Field centered on one cell · bone marrow smear.
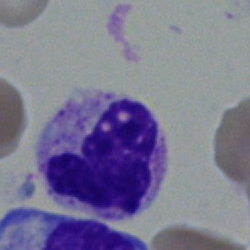
Morphology consistent with a polymorphonuclear neutrophil.